Bone marrow aspirate smear.
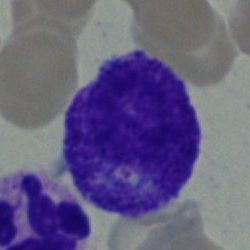

Impression → myelocyte.